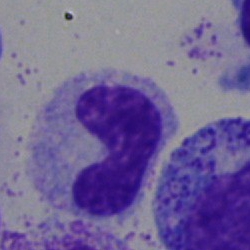Cell: band neutrophil.